Bone marrow aspirate smear — 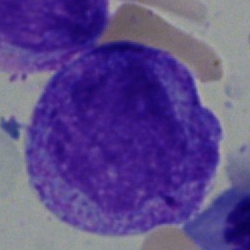

Cell: promyelocyte.